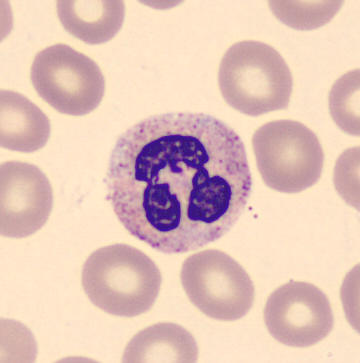

Morphological class: neutrophil (segmented).

Acquisition: Peripheral blood film.